250×250 · bone marrow aspirate smear · May-Grünwald-Giemsa/Pappenheim stain.
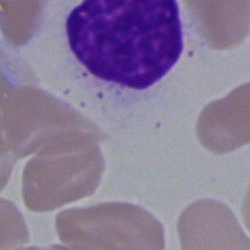

{"cell_type": "artefact"}